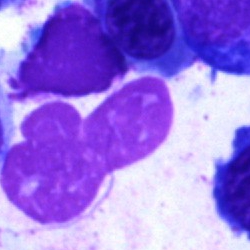
The cell shown is an artefact.